400 by 400 pixels. Peripheral blood film. 100× objective, oil immersion: 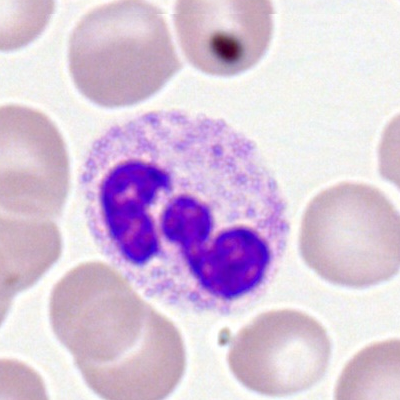The cell type is polymorphonuclear neutrophil.